May-Grünwald-Giemsa stain; bone marrow smear: 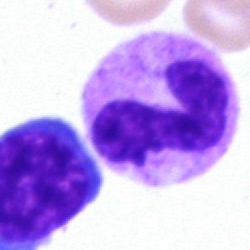 Showing a neutrophil (band).